Single-cell crop; bone marrow aspirate smear; brightfield, 40× oil-immersion objective.
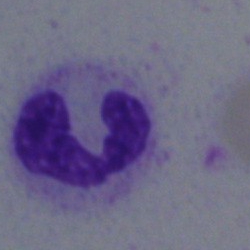 Morphology → polymorphonuclear neutrophil.